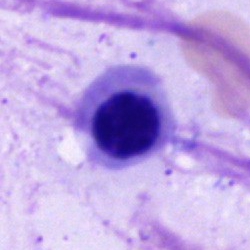
The cell shown is an erythroblast.